250×250 px. Cropped around one cell. Bone marrow aspirate smear:
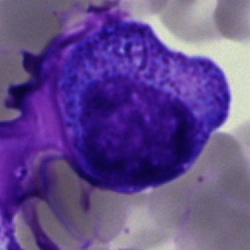Cell type = promyelocyte.